Peripheral blood smear · cropped around one cell · Romanowsky-stained: 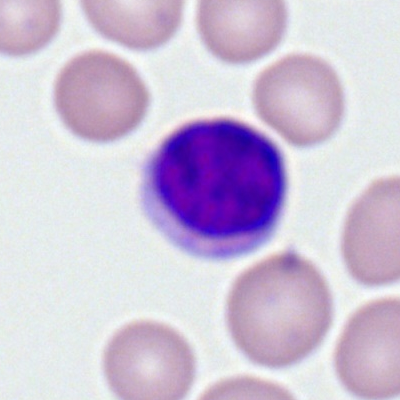 Q: What type of cell is this?
A: A lymphocyte.